Bone marrow smear; 250 by 250 pixels — 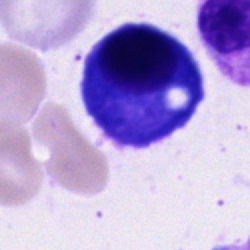
Cell = plasma cell.